Bone marrow smear:
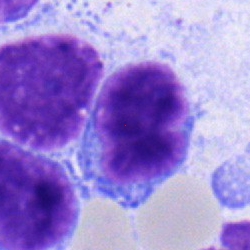{"cell_type": "lymphocyte"}